Bone marrow smear:
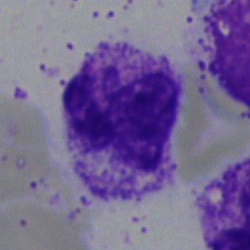
Cell at the center identified as a polymorphonuclear neutrophil.